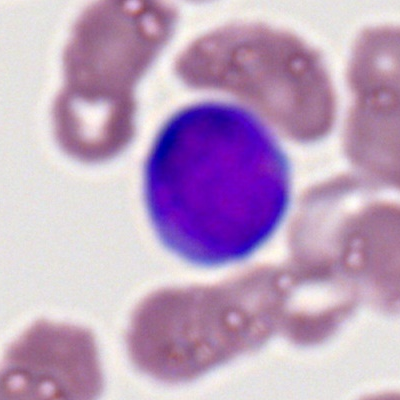 Cell at the center identified as a myeloid blast.